Bone marrow smear: 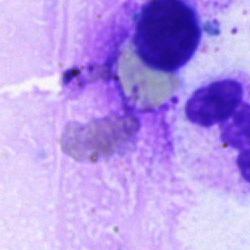Q: What is shown here?
A: This is an artefact.